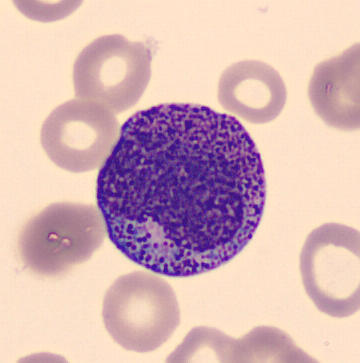

Image: Cell of interest centered in the field; peripheral blood film.
Cell — progranulocyte.